Bone marrow aspirate smear; May-Grünwald-Giemsa/Pappenheim stain; field centered on one cell:
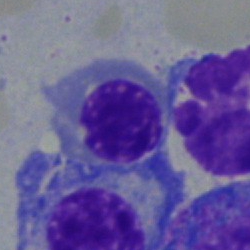

Cell at the center identified as an erythroblast.